Cell of interest centered in the field. Bone marrow aspirate smear:
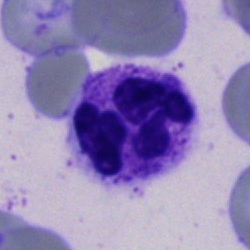 Morphology — segmented neutrophil.